Bone marrow aspirate smear · field centered on one cell · image size 250×250 — 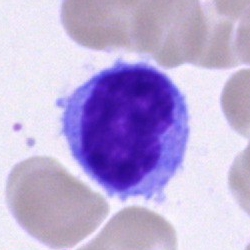Q: What is shown here?
A: A lymphocyte.